Bone marrow smear
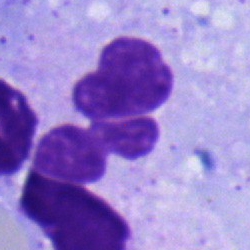
Impression → segmented neutrophil.